Single-cell crop · May-Grünwald-Giemsa/Pappenheim stain · bone marrow smear: 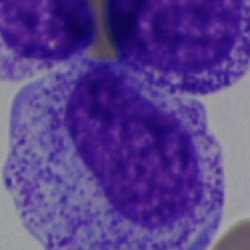

Morphology consistent with a progranulocyte.